Bone marrow smear
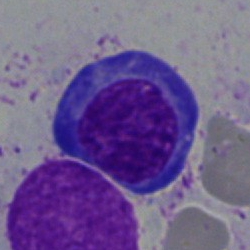
Q: What is the morphological classification of this cell?
A: This is a nucleated red blood cell.